Bone marrow aspirate smear
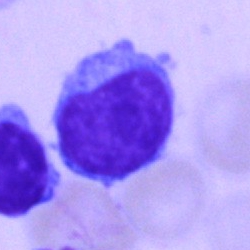

Q: What is the morphological classification of this cell?
A: This is a lymphocyte.